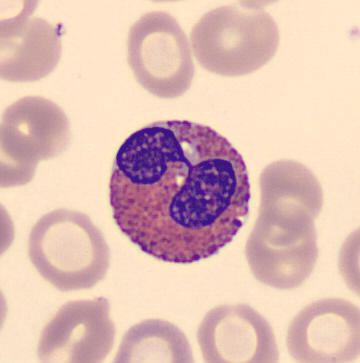
Specimen: peripheral blood film.
Cell: eosinophil.
Lineage: myeloid.